360 by 363 pixels · CellaVision DM96 digital cell image · peripheral blood smear:
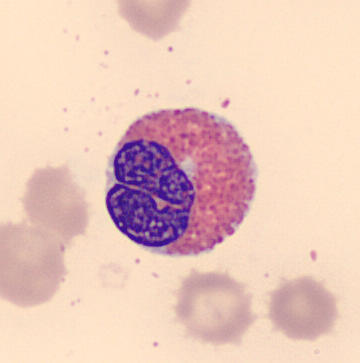Q: What is this?
A: This is an eosinophilic granulocyte.